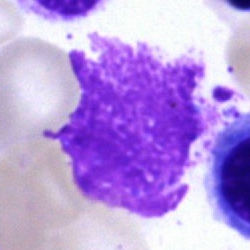

{"cell_type": "artifact"}